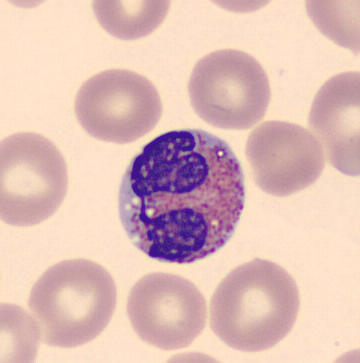 Specimen: peripheral blood smear.
Cell type: eosinophilic granulocyte.